Brightfield, 40× oil-immersion objective. Bone marrow aspirate smear:
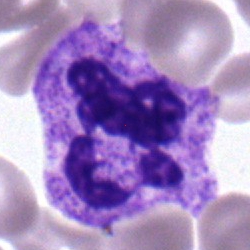

A neutrophil (segmented).